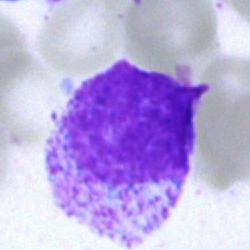
This is a myelocyte.